Bone marrow smear.
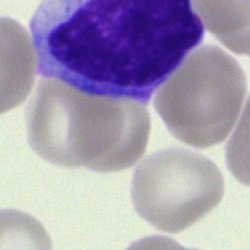

Cell at the center identified as a lymphocyte.